Peripheral blood film:
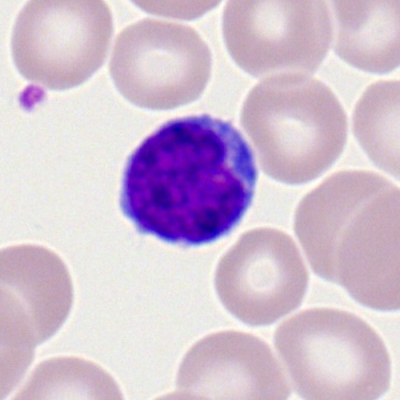
Cell: typical lymphocyte.